Pappenheim-stained; bone marrow smear: 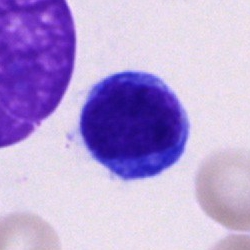Morphological class = lymphocyte.